40× objective, oil immersion · 250×250 · bone marrow aspirate smear — 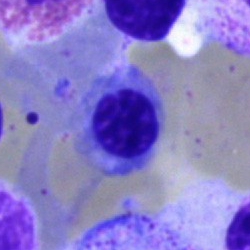
The cell type is nucleated red cell.